Bone marrow aspirate smear. 250 by 250 pixels.
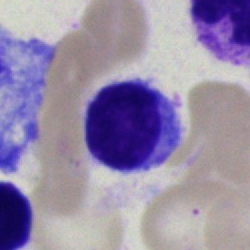
The morphological class is lymphocyte.